Bone marrow smear: 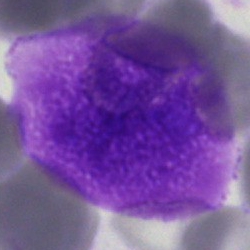
Morphological class: artefact.